Bone marrow smear: 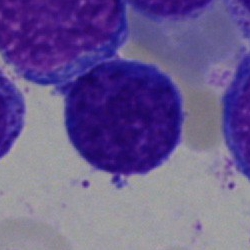Morphology → lymphocyte.